Image size 250×250 · May-Grünwald-Giemsa/Pappenheim stain · bone marrow aspirate smear: 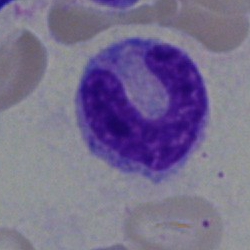
Cell at the center identified as a neutrophil (band).